Bone marrow smear — 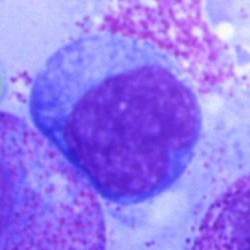 Q: What is shown here?
A: Lymphocyte.